Bone marrow smear; brightfield, 40× oil-immersion objective; field centered on one cell — 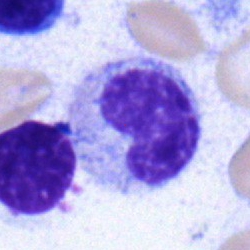
Cell — metamyelocyte.